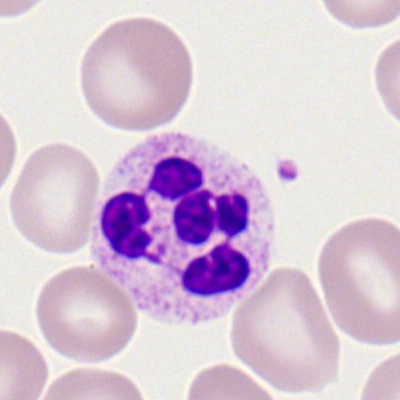

Specimen: peripheral blood film.
Morphological class: neutrophil (segmented).